Bone marrow aspirate smear; 40× objective, oil immersion — 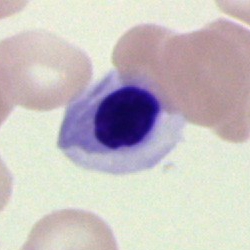

Specimen: bone marrow smear.
Cell type: erythroblast.
Lineage: erythroid.